Bone marrow aspirate smear; 250×250 px; May-Grünwald-Giemsa/Pappenheim stain
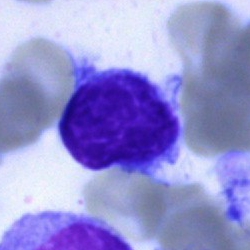 The cell shown is a lymphocyte.